Single-cell crop. Peripheral blood film. Romanowsky-stained — 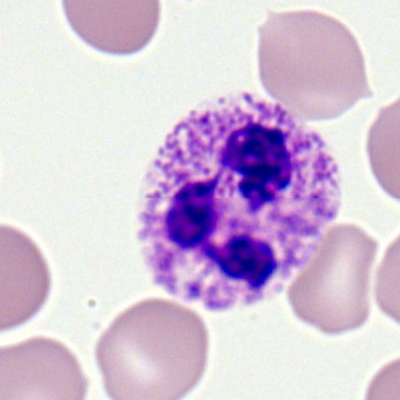 Q: Which cell type is shown here?
A: It is a neutrophil (segmented).